250×250 px · bone marrow aspirate smear · brightfield microscopy, 40× oil immersion.
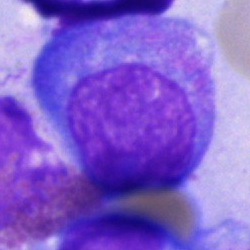 The cell is unidentifiable cell.